Cropped around one cell; bone marrow aspirate smear:
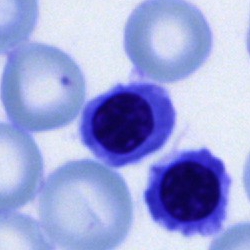An erythroblast.